Peripheral blood smear:
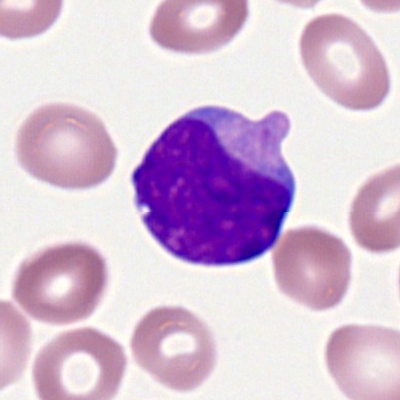Morphology — myeloblast.